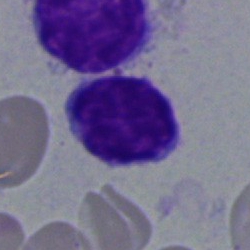

Morphological class: lymphocyte.